Single-cell crop. Bone marrow smear. 250 by 250 pixels: 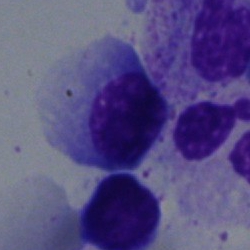Q: What is the morphological classification of this cell?
A: It is a nucleated red cell.